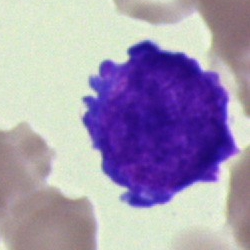 Q: Which cell type is shown here?
A: It is a promyelocyte.